Bone marrow smear — 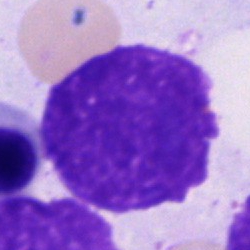

Q: What is shown here?
A: It is an artifact.